Bone marrow aspirate smear; 40× oil immersion; single-cell crop.
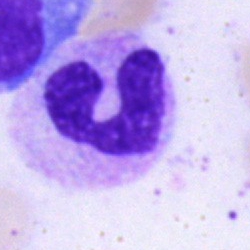Neutrophil (band).